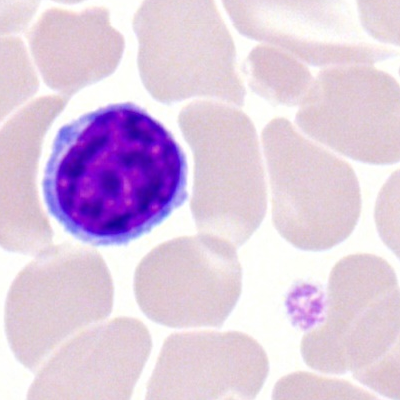

Q: What type of cell is this?
A: This is a typical lymphocyte.